100× objective, oil immersion · peripheral blood smear: 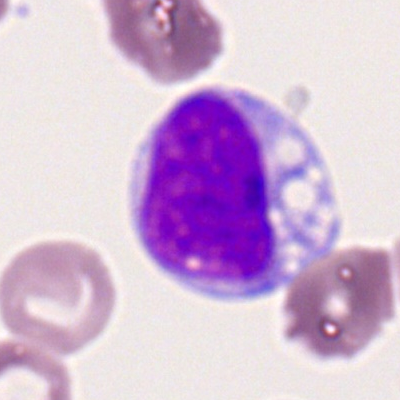
Morphological class: monocyte.